Bone marrow smear.
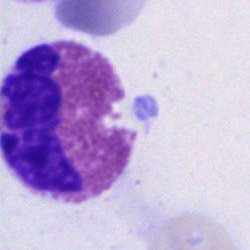The cell type is eosinophil.